Bone marrow smear — 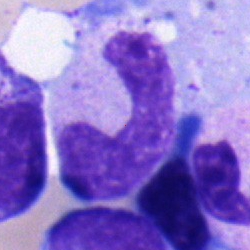 Band neutrophil.